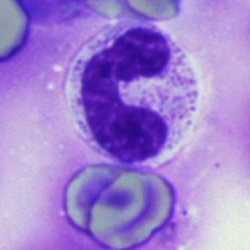 Q: What type of cell is this?
A: This is a band-form neutrophil.